Peripheral blood film
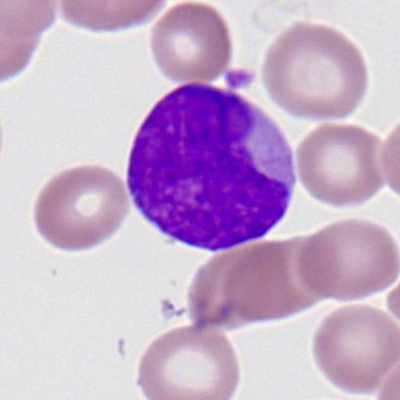 Myeloid blast.